Image size 250×250. Bone marrow smear.
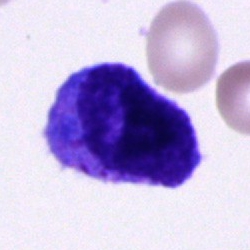

Unidentifiable cell.